Bone marrow aspirate smear.
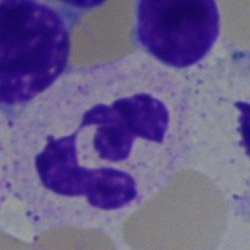Morphological class = segmented neutrophil.